Field centered on one cell. Bone marrow smear.
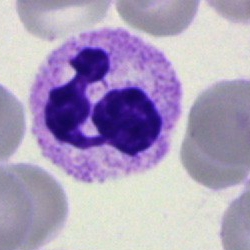
Impression — polymorphonuclear neutrophil.